Bone marrow smear:
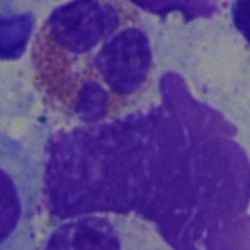
An eosinophil.